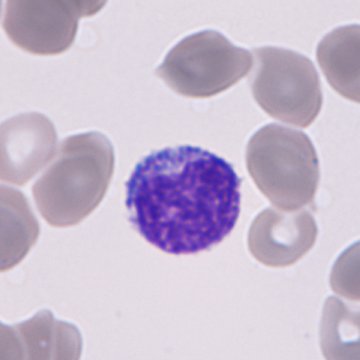Q: What is this?
A: A granulocyte precursor.
Peripheral blood smear.